Single-cell crop; bone marrow aspirate smear.
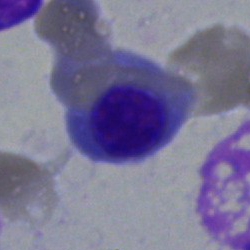Impression — nucleated red cell.